Bone marrow smear; May-Grünwald-Giemsa/Pappenheim stain: 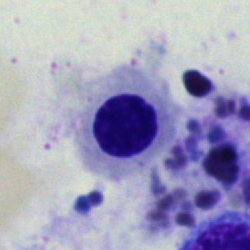 Cell type — nucleated red cell.